Bone marrow smear
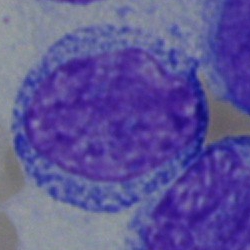

Blast.